Bone marrow smear. 250×250.
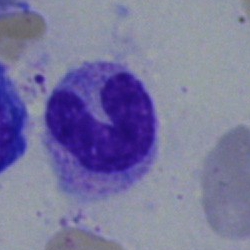 Specimen: bone marrow smear.
Classification: neutrophil (band).
Lineage: myeloid.